Bone marrow smear: 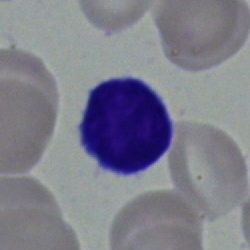

This is a lymphocyte.